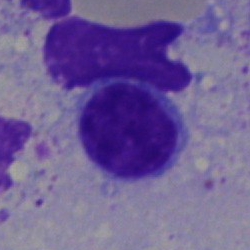The cell is lymphocyte.